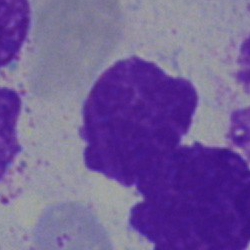
An artefact on a bone marrow smear.